Bone marrow smear:
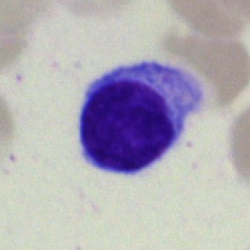

Morphology — lymphocyte.